Bone marrow smear: 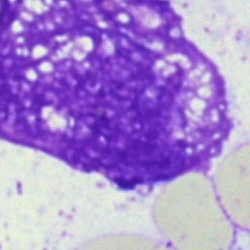 Morphology consistent with an artefact.